Bone marrow aspirate smear. 250 by 250 pixels. Single-cell crop: 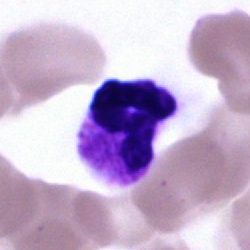

This is a segmented neutrophil.